May-Grünwald-Giemsa/Pappenheim stain; 40× objective, oil immersion; bone marrow aspirate smear — 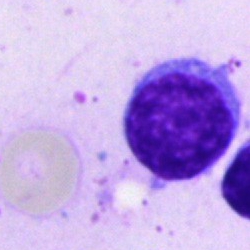

Morphological class — lymphocyte.